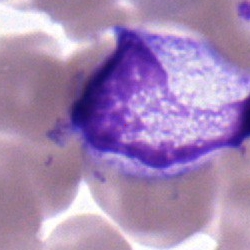

The cell shown is a neutrophil (segmented).